Bone marrow aspirate smear · brightfield, 40× oil-immersion objective:
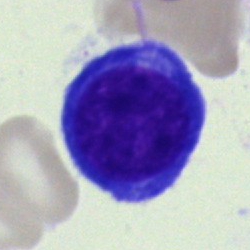A nucleated red cell.